Bone marrow smear · May-Grünwald-Giemsa/Pappenheim stain — 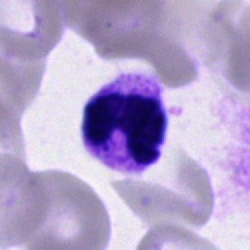

The cell shown is a polymorphonuclear neutrophil.